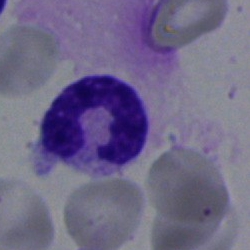 Q: Which cell type is shown here?
A: It is a segmented neutrophil.